Bone marrow smear: 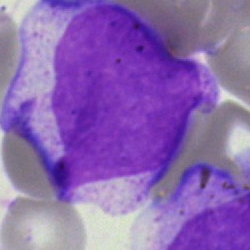 Cell: blast.